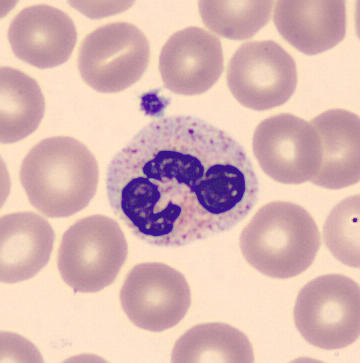

Morphological class — segmented neutrophil.
Image: MGG-stained. Peripheral blood smear.